Bone marrow smear.
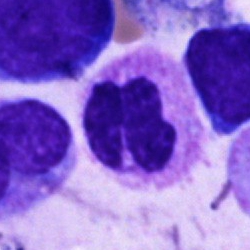Morphology consistent with a segmented neutrophil.